Bone marrow smear:
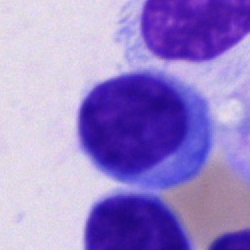
Q: What is shown here?
A: A plasma cell.